Bone marrow smear; cell of interest centered in the field
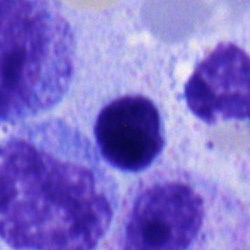Q: Identify the cell.
A: A lymphocyte.